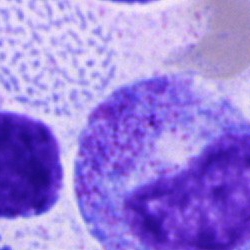
A progranulocyte on a bone marrow smear.